Cropped around one cell · automated cell imaging (CellaVision DM96) · peripheral blood film — 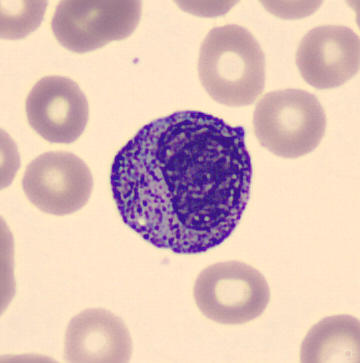 A myelocyte.